Bone marrow aspirate smear.
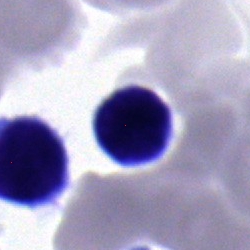
Q: Identify the cell.
A: This is a lymphocyte.